Bone marrow smear; brightfield microscopy, 40× oil immersion.
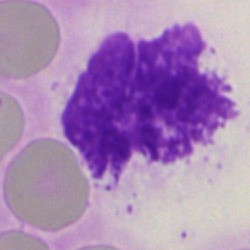 This is an artefact.